Field centered on one cell · bone marrow smear: 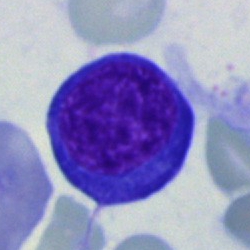
Specimen: bone marrow smear.
Morphological class: erythroblast.
Lineage: erythroid.